Bone marrow smear: 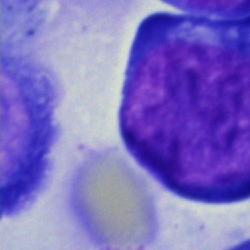 Q: Which cell type is shown here?
A: It is a proerythroblast.